Peripheral blood smear.
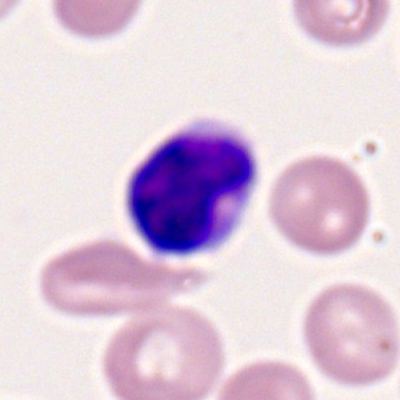
Q: What type of cell is this?
A: A lymphocyte.